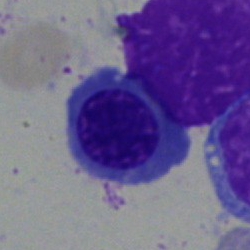 Morphology — erythroblast.